40× oil immersion · Pappenheim-stained · bone marrow aspirate smear — 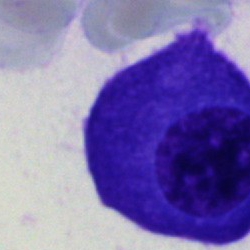A plasmacyte.